Bone marrow smear: 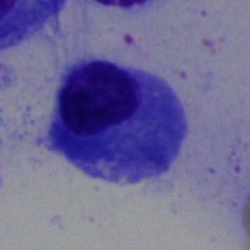

Plasma cell.